Bone marrow smear: 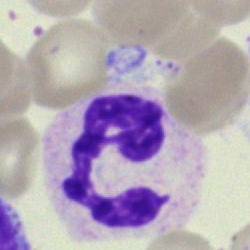 Segmented neutrophil.